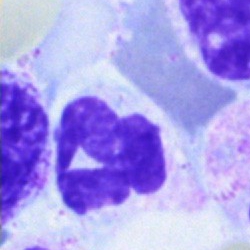Cell = neutrophil (segmented).